Bone marrow smear.
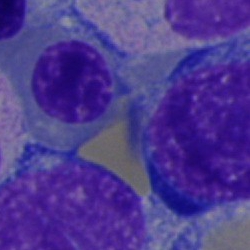

This is a normoblast.